Single-cell crop; bone marrow aspirate smear:
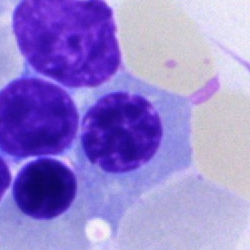

A nucleated red blood cell.